Bone marrow aspirate smear.
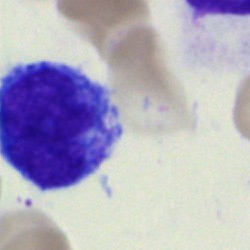
Morphological class: lymphocyte.